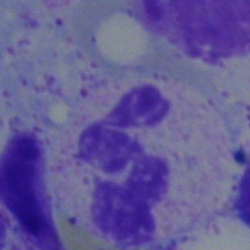 {"cell_type": "segmented neutrophil", "lineage": "myeloid"}